250 by 250 pixels. Bone marrow smear — 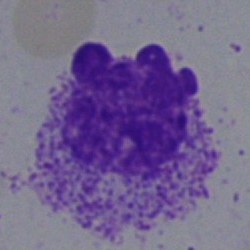 Morphology → artifact.